Romanowsky-type stain. Peripheral blood film. 400×400 px:
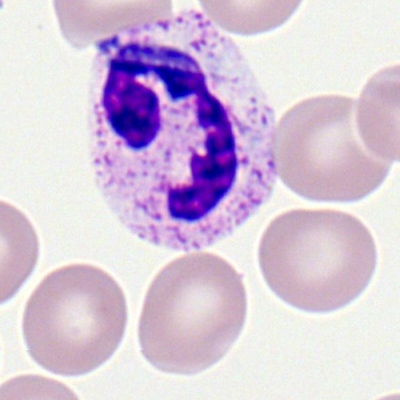

Cell type = polymorphonuclear neutrophil.